Bone marrow smear:
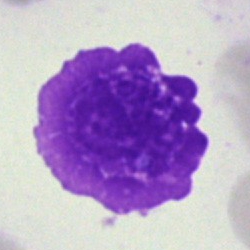

Q: What is shown here?
A: This is an artifact.